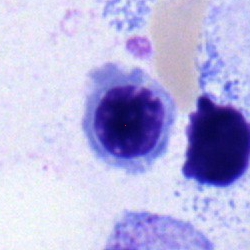
Q: What is shown here?
A: This is an erythroblast.